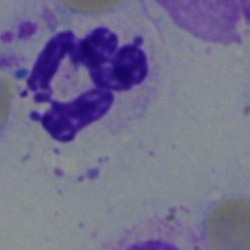

The morphological class is segmented neutrophil.